Bone marrow smear: 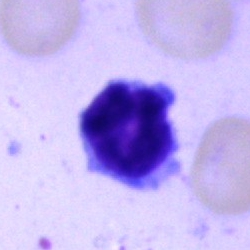 Q: What cell is this?
A: It is a lymphocyte.